Bone marrow aspirate smear · Pappenheim-stained
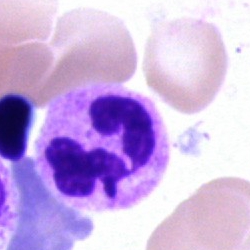
Q: What type of cell is this?
A: This is a neutrophil (segmented).